Bone marrow aspirate smear.
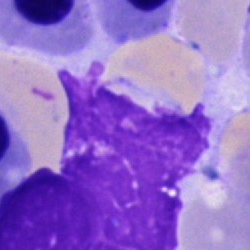 An artefact.